Cell of interest centered in the field. Bone marrow smear. Brightfield microscopy, 40× oil immersion
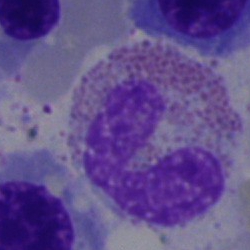

Q: What type of cell is this?
A: An eosinophil.